Bone marrow smear.
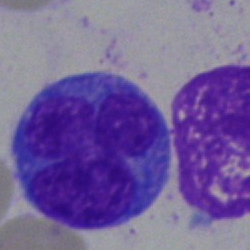 Showing a blast.